Bone marrow aspirate smear
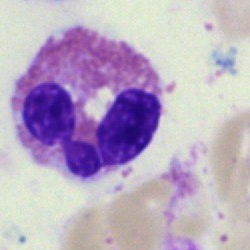 Classification = basophil.